Cell of interest centered in the field; bone marrow smear: 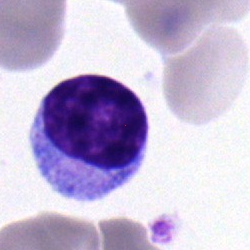 Lymphocyte.